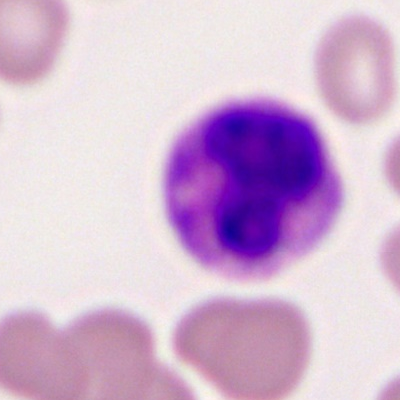 Cell — neutrophil (segmented).